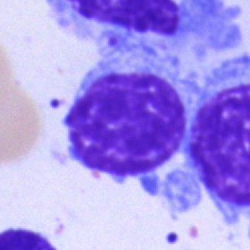 Specimen: bone marrow aspirate smear.
Morphological class: lymphocyte.